Peripheral blood film — 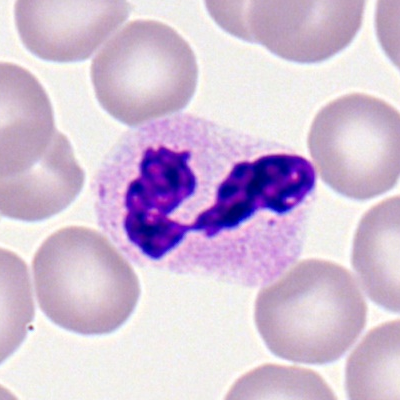Morphology — segmented neutrophil.